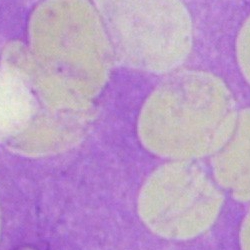

The cell shown is an artefact.